Cell of interest centered in the field · peripheral blood smear — 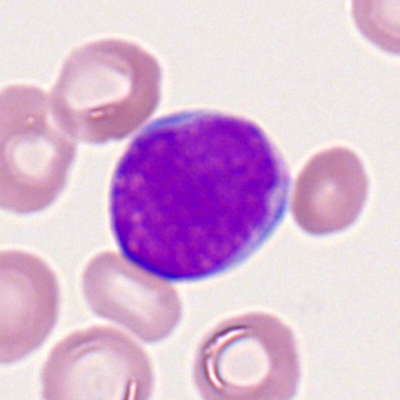
Specimen: peripheral blood film.
Cell: myeloid blast.
Lineage: myeloid.